Cell of interest centered in the field; bone marrow smear
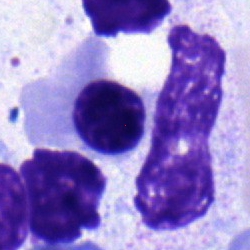Q: What is shown here?
A: Nucleated red cell.